May-Grünwald-Giemsa stain · bone marrow aspirate smear · 250×250 px.
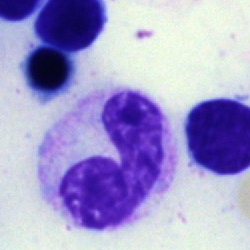

Q: Which cell type is shown here?
A: This is a segmented neutrophil.